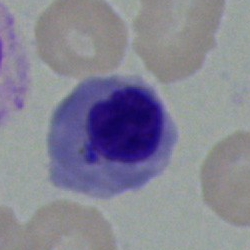
Cell = erythroblast.